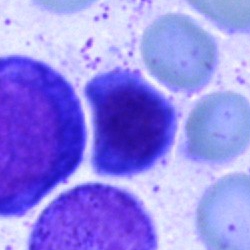
Q: Identify the cell.
A: An unidentifiable cell.